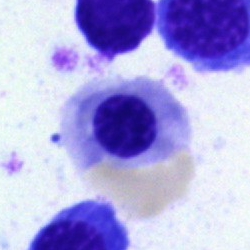
The morphological class is nucleated red cell.